Bone marrow aspirate smear. MGG-stained:
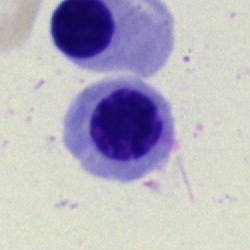
Cell type — nucleated red cell.